40× objective, oil immersion; Pappenheim-stained; bone marrow smear.
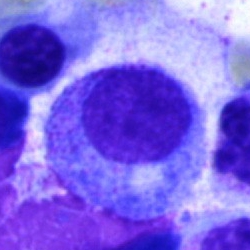

This is a promyelocyte.